40× oil immersion; cropped around one cell; bone marrow smear:
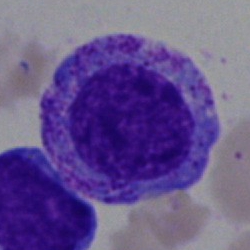

Impression → myelocyte.